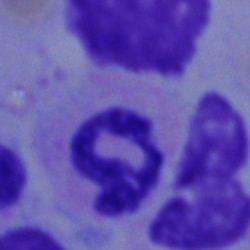This is a neutrophil (segmented).